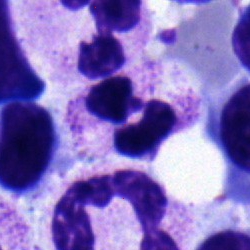 Morphology consistent with a polymorphonuclear neutrophil.